250×250 px; bone marrow smear.
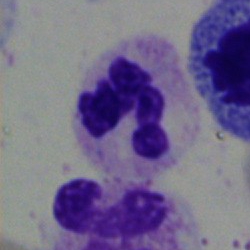 Impression — polymorphonuclear neutrophil.